Bone marrow smear.
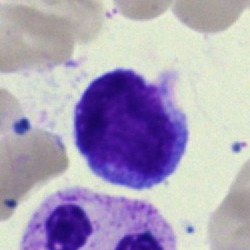A lymphocyte.